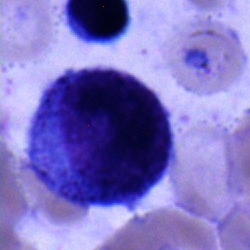

Cell: promyelocyte.